Bone marrow aspirate smear.
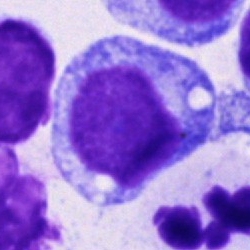Morphological class: progranulocyte.